Bone marrow aspirate smear.
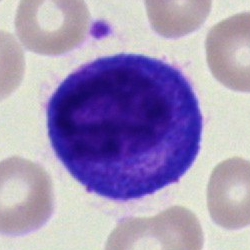Classification: promyelocyte.